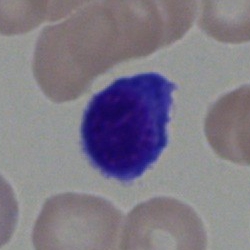

This is a hairy cell.